Bone marrow aspirate smear
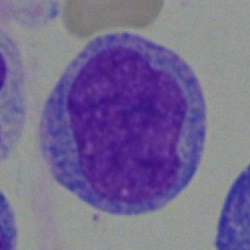 Morphology → monocyte.